Bone marrow smear; 40× objective, oil immersion
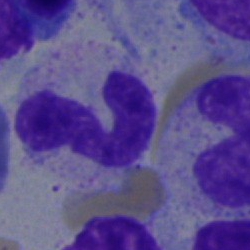Neutrophil (band).